Peripheral blood film: 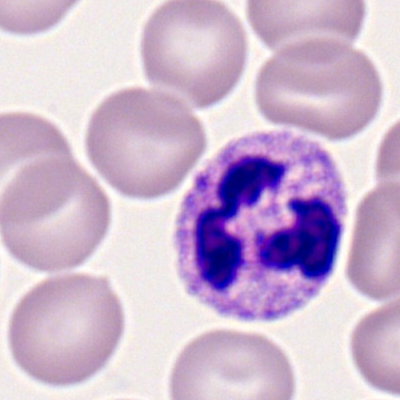The cell shown is a neutrophil (segmented).